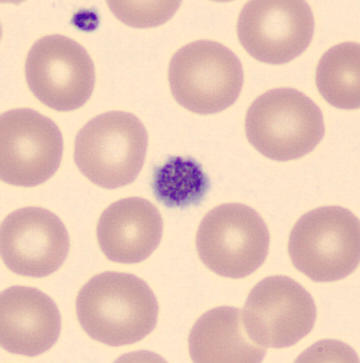 Specimen: peripheral blood film.
Cell type: platelet.